Bone marrow smear: 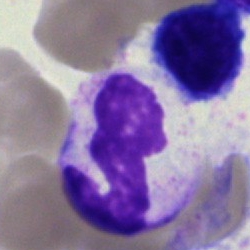
The morphological class is neutrophil (segmented).